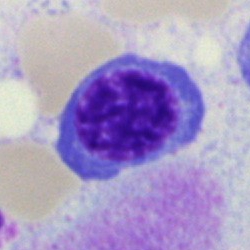The cell is nucleated red cell.